Bone marrow aspirate smear
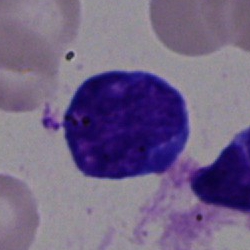Specimen: bone marrow smear.
Cell: blast.